Bone marrow aspirate smear
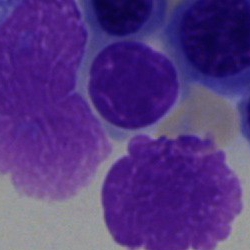 Impression → nucleated red cell.